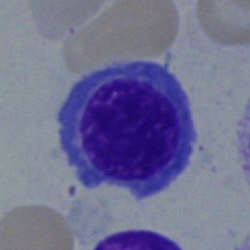

Q: What is the morphological classification of this cell?
A: A normoblast.